Bone marrow aspirate smear; cropped around one cell: 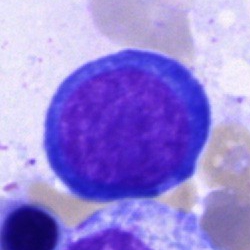 {"cell_type": "proerythroblast", "lineage": "erythroid"}